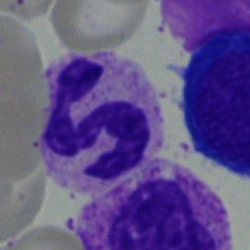

Cell at the center identified as a neutrophil (segmented).